Bone marrow aspirate smear:
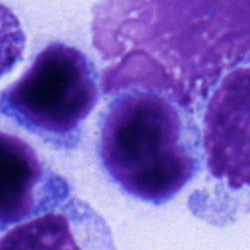Showing a lymphocyte.